Bone marrow aspirate smear.
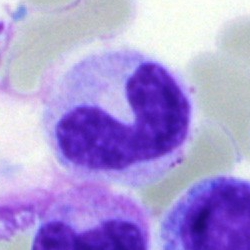
The cell is stab cell.